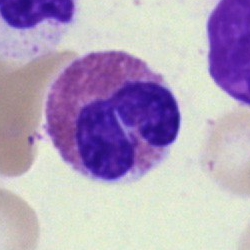 Specimen: bone marrow aspirate smear.
Classification: eosinophilic granulocyte.
Lineage: myeloid.